Bone marrow smear · 250×250 · brightfield microscopy, 40× oil immersion — 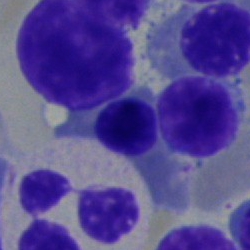
Cell at the center identified as an erythroblast.